May-Grünwald-Giemsa stain · bone marrow aspirate smear — 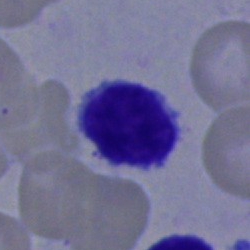
Q: What is the morphological classification of this cell?
A: A lymphocyte.